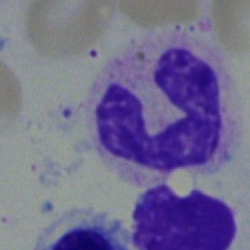

Specimen: bone marrow smear.
Classification: segmented neutrophil.
Lineage: myeloid.